40× oil immersion; 250 by 250 pixels; bone marrow aspirate smear.
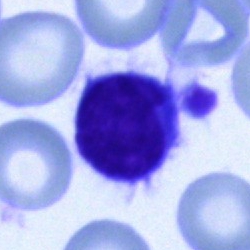

Classification = lymphocyte.